Single-cell crop; bone marrow aspirate smear
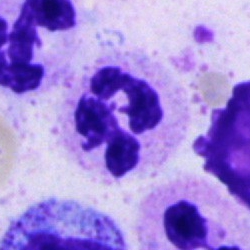Specimen: bone marrow smear.
Classification: polymorphonuclear neutrophil.